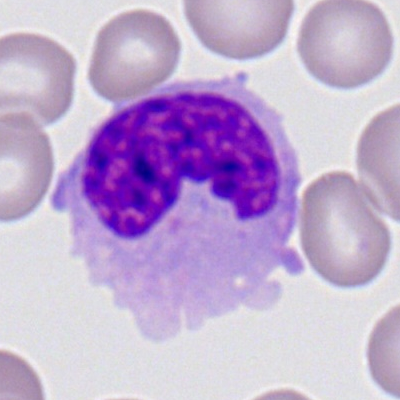 Peripheral blood film, cell at the center — monocyte.